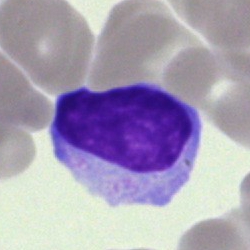 Classification — lymphocyte.